Bone marrow smear — 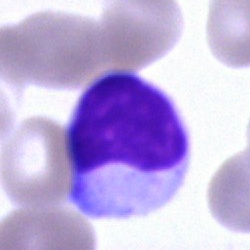
Classification = lymphocyte.